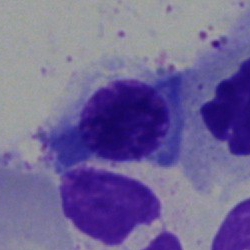
Morphology — erythroblast.